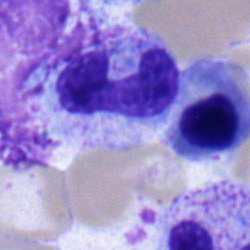 Stab cell.